Bone marrow smear. Brightfield microscopy, 40× oil immersion.
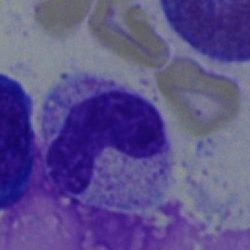Impression → band neutrophil.